Image size 250×250 · bone marrow aspirate smear.
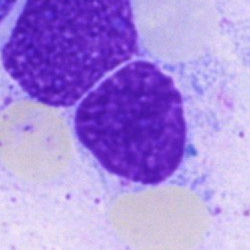

Morphological class: artifact.